Bone marrow smear
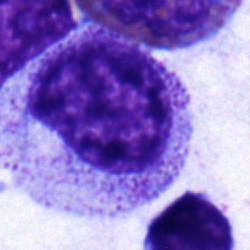
Specimen: bone marrow smear.
Cell type: myelocyte.
Lineage: myeloid.